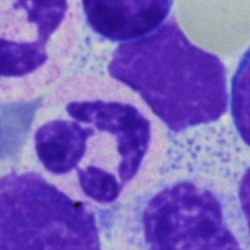Q: What is shown here?
A: Segmented neutrophil.